Bone marrow aspirate smear. Cell of interest centered in the field. Image size 250×250.
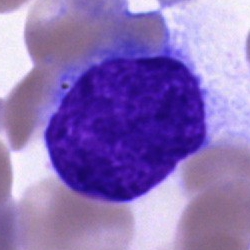Cell type — unidentifiable cell.